Pappenheim-stained. Bone marrow smear:
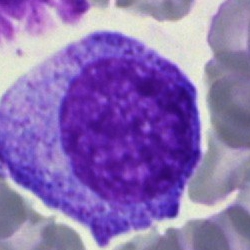
Cell at the center identified as a progranulocyte.